Bone marrow smear.
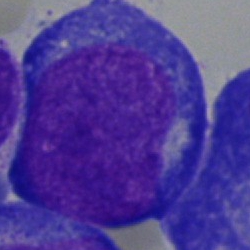

Classification: proerythroblast.